Image size 250×250 · bone marrow smear
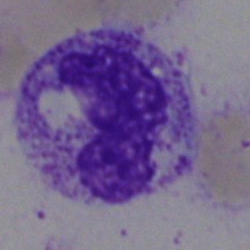 Q: What is the morphological classification of this cell?
A: This is a polymorphonuclear neutrophil.